Bone marrow aspirate smear. MGG-stained. Cell of interest centered in the field: 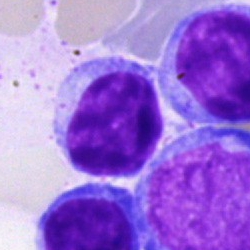
Morphology consistent with a lymphocyte.